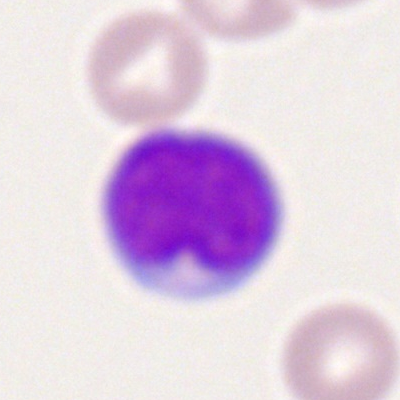 This is a myeloid blast.